Bone marrow smear; brightfield microscopy, 40× oil immersion:
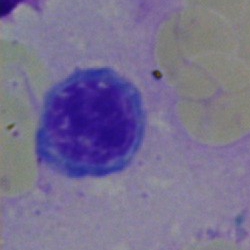Morphological class — erythroblast.